Bone marrow aspirate smear: 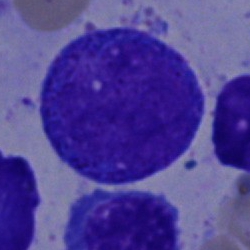
Impression — promyelocyte.